Bone marrow aspirate smear: 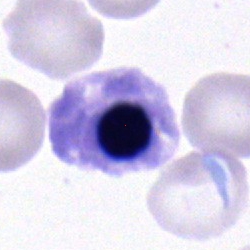
Impression → normoblast.